Bone marrow smear.
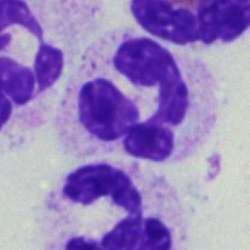
Classification = segmented neutrophil.